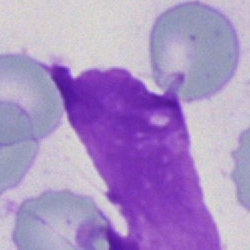

Bone marrow aspirate smear, cell at the center — artefact.